Bone marrow aspirate smear — 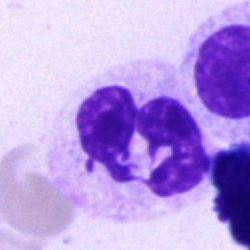
Specimen: bone marrow smear.
Morphological class: polymorphonuclear neutrophil.
Lineage: myeloid.